Bone marrow aspirate smear:
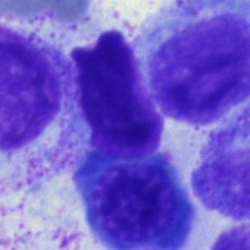

Morphology — nucleated red cell.